Peripheral blood smear.
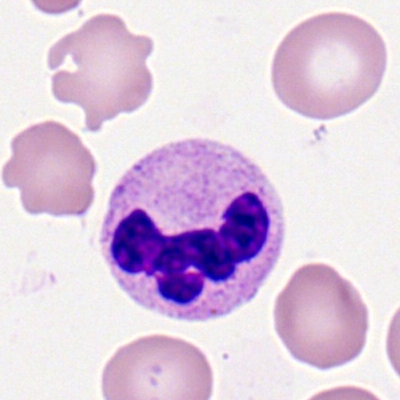
This is a segmented neutrophil.